Bone marrow smear — 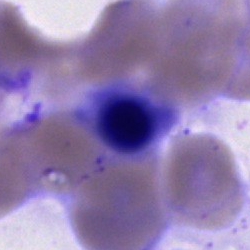Specimen: bone marrow smear.
Classification: nucleated red blood cell.
Lineage: erythroid.